Bone marrow aspirate smear; Pappenheim-stained; 40× oil immersion
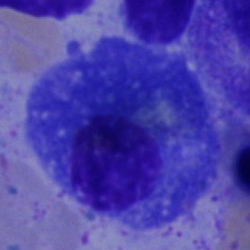 A plasmacyte.